MGG-stained. Bone marrow smear — 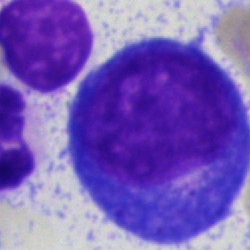

Specimen: bone marrow aspirate smear.
Cell type: proerythroblast.
Lineage: erythroid.